Bone marrow smear: 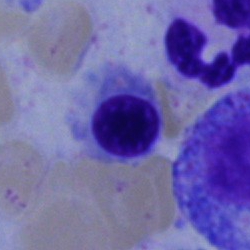Q: What type of cell is this?
A: A normoblast.